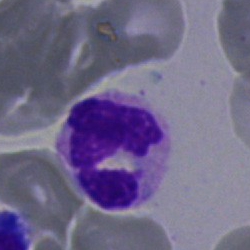
Impression — polymorphonuclear neutrophil.